Bone marrow aspirate smear. Brightfield microscopy, 40× oil immersion
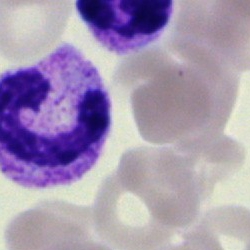 Morphology consistent with a neutrophil (segmented).